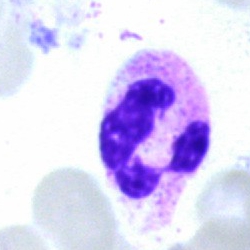
A neutrophil (segmented) on a bone marrow smear.